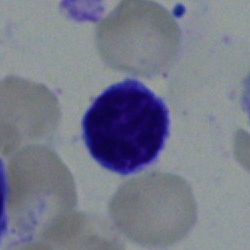Specimen: bone marrow aspirate smear.
Classification: lymphocyte.